Bone marrow aspirate smear · May-Grünwald-Giemsa/Pappenheim stain · 40× oil immersion.
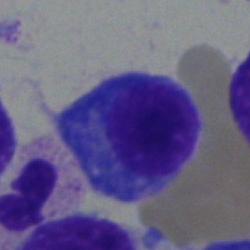

{"cell_type": "plasma cell", "lineage": "lymphoid"}